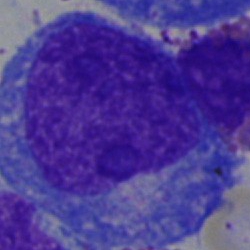A promyelocyte on a bone marrow smear.